Bone marrow aspirate smear
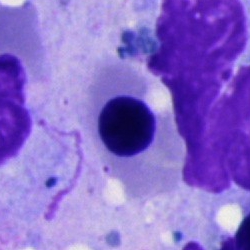Cell type: artefact.